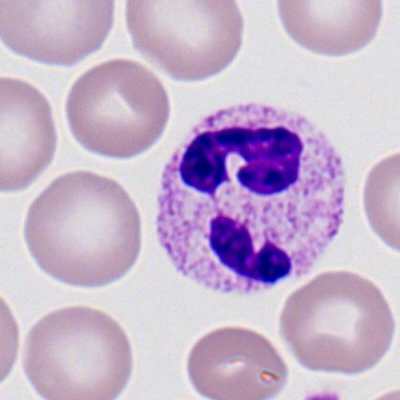Peripheral blood film, cell at the center — segmented neutrophil.